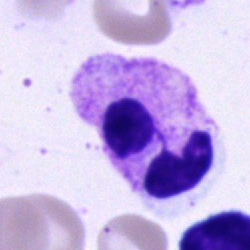

The cell shown is a segmented neutrophil.